Bone marrow aspirate smear — 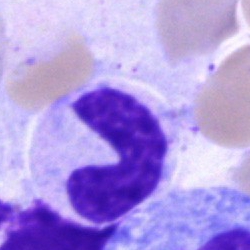

Morphology consistent with a stab cell.